Bone marrow aspirate smear: 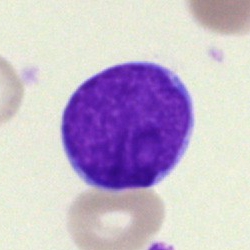 Showing a blast cell.